Field centered on one cell; bone marrow smear — 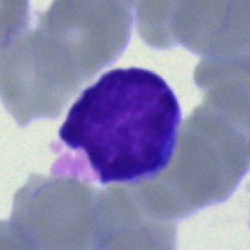

Morphological class — lymphocyte.